Peripheral blood smear — 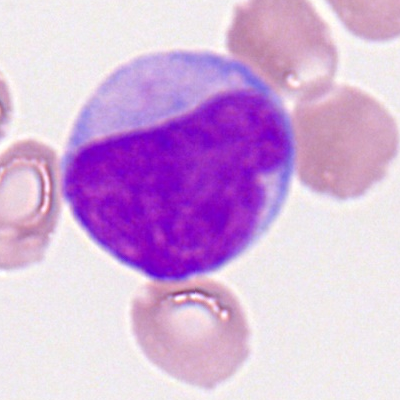

Classification: myeloblast.